Bone marrow smear: 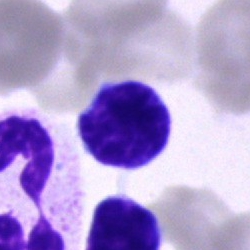 Specimen: bone marrow aspirate smear.
Cell type: lymphocyte.
Lineage: lymphoid.